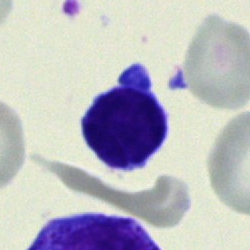
This is a lymphocyte.